Bone marrow aspirate smear
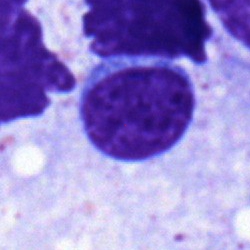
A lymphocyte.